Bone marrow smear: 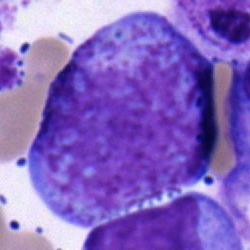

Impression — promyelocyte.